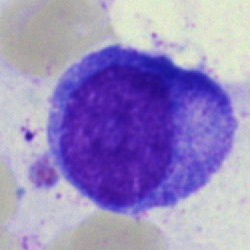 Morphological class — progranulocyte.